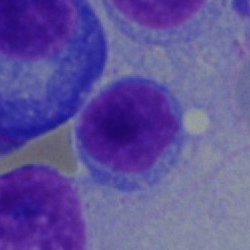 Specimen: bone marrow smear.
Classification: lymphocyte.